Bone marrow smear — 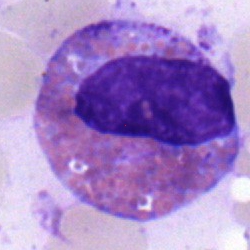An eosinophil.